Bone marrow smear:
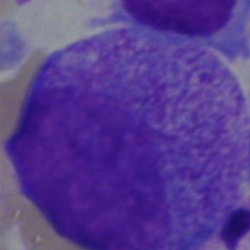
Impression — myelocyte.